Bone marrow aspirate smear — 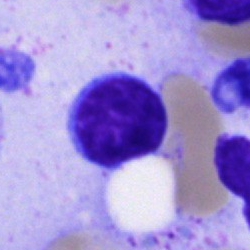
Q: What cell is this?
A: It is a lymphocyte.